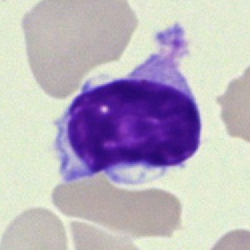

Q: What cell is this?
A: A lymphocyte.